Single-cell crop · bone marrow aspirate smear.
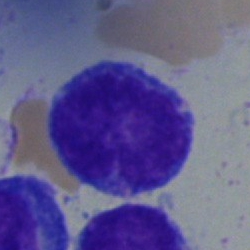

Q: What type of cell is this?
A: This is a blast cell.